Bone marrow aspirate smear:
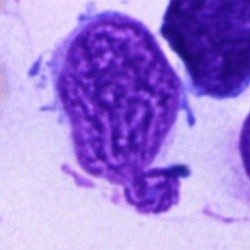
Cell: artefact.